Bone marrow aspirate smear.
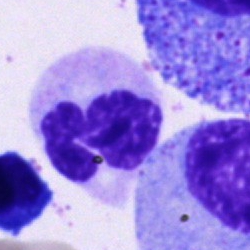 The morphological class is neutrophil (segmented).